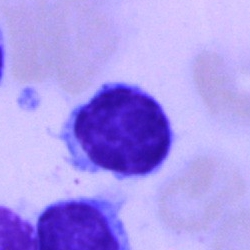 Lymphocyte.